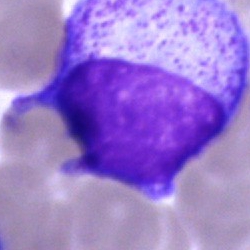Q: What is shown here?
A: A progranulocyte.